Bone marrow smear · 250×250 px · Pappenheim-stained
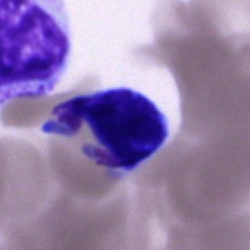Showing an unidentifiable cell.